Bone marrow smear.
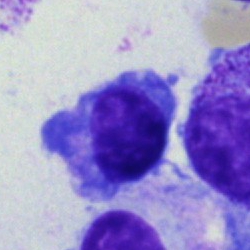A plasma cell.